Bone marrow smear — 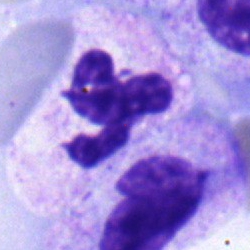Q: Which cell type is shown here?
A: This is a neutrophil (segmented).